Bone marrow smear.
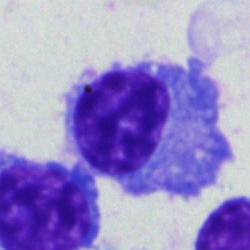
Cell type: plasma cell.